Peripheral blood smear
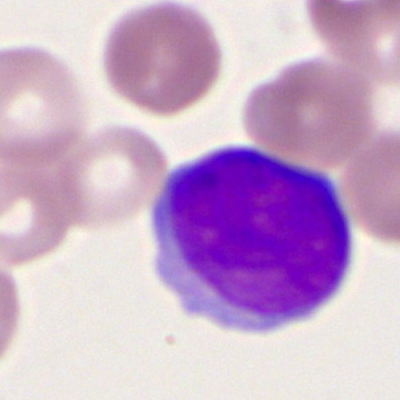
Cell at the center identified as a myeloid blast.